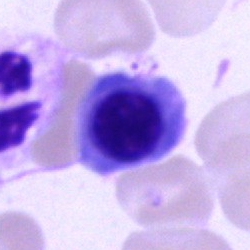

A nucleated red blood cell on a bone marrow smear.